Bone marrow smear · 250×250 px: 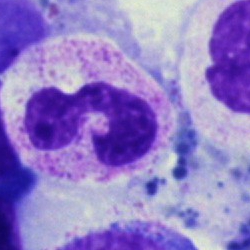
Cell — neutrophil (segmented).